Single-cell crop; May-Grünwald-Giemsa/Pappenheim stain; bone marrow aspirate smear
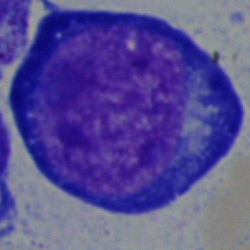

Morphology consistent with a pronormoblast.